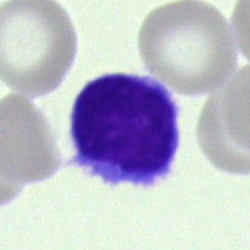 Morphology → lymphocyte.